Bone marrow aspirate smear.
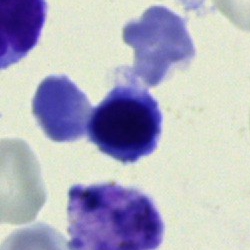Classification = lymphocyte.